Bone marrow smear; 250 by 250 pixels: 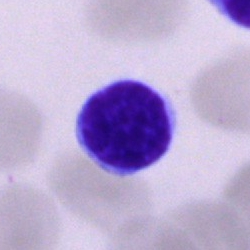
Lymphocyte.